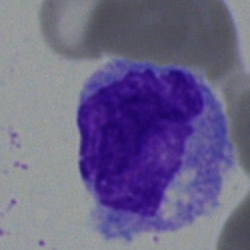Showing a monocyte.